40× objective, oil immersion · bone marrow aspirate smear
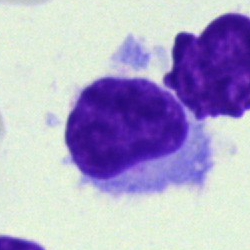Specimen: bone marrow aspirate smear.
Cell: hairy cell.
Lineage: lymphoid.